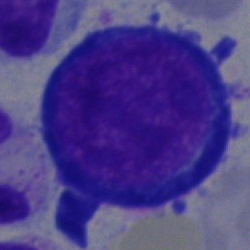
Q: What type of cell is this?
A: Nucleated red blood cell.